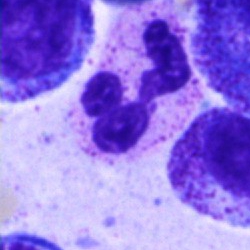{"cell_type": "segmented neutrophil", "lineage": "myeloid"}